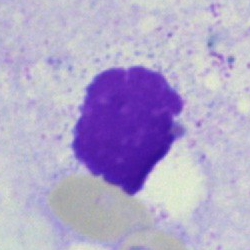
Specimen: bone marrow aspirate smear.
Cell type: artifact.